Peripheral blood film · Romanowsky-stained
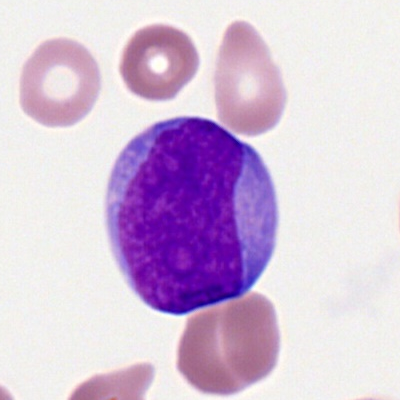

Specimen: peripheral blood film.
Classification: myeloid blast.
Lineage: myeloid.